Peripheral blood smear:
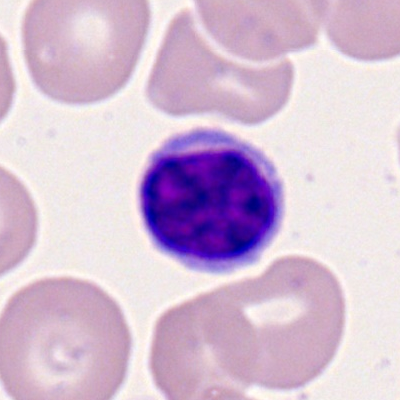
Cell: lymphocyte.